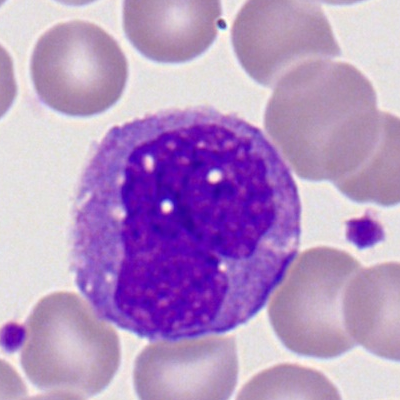 Cell — monocyte.